Bone marrow smear
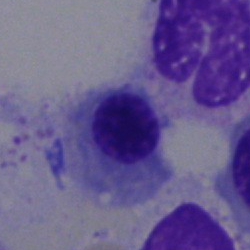

Nucleated red cell.